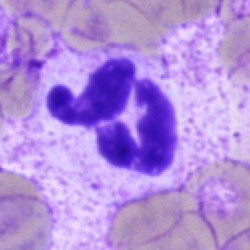

Specimen: bone marrow aspirate smear.
Classification: neutrophil (segmented).